Bone marrow aspirate smear: 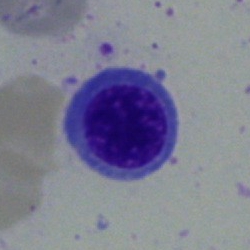
Morphological class: normoblast.